Bone marrow smear. Cropped around one cell:
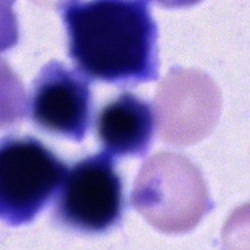

Cell type — unidentifiable cell.